Bone marrow aspirate smear. Cell of interest centered in the field. Brightfield microscopy, 40× oil immersion:
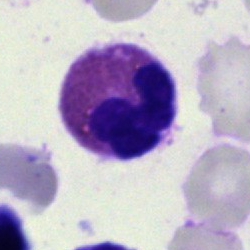Eosinophilic granulocyte.